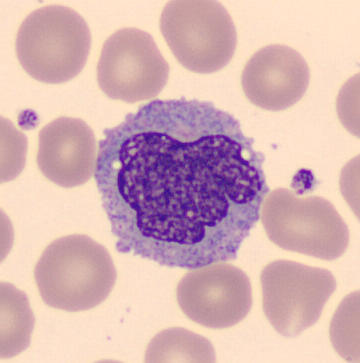
Monocyte.

Image: Imaged on a CellaVision DM96 analyser · peripheral blood smear.